250 by 250 pixels; bone marrow aspirate smear:
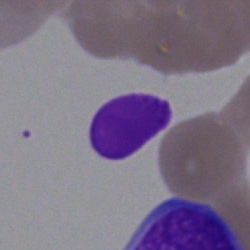
Morphological class — artifact.